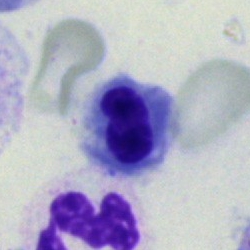

A nucleated red blood cell on a bone marrow smear.